Bone marrow smear · 250×250 px.
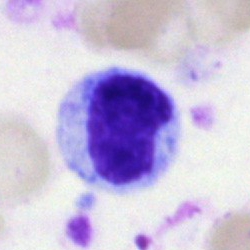 Cell: metamyelocyte.